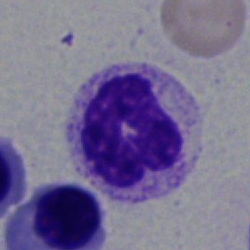
Impression → band neutrophil.